Bone marrow smear · 250 by 250 pixels
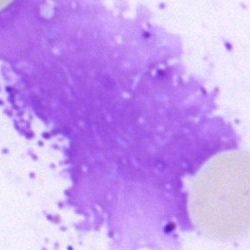 Cell at the center identified as an artefact.